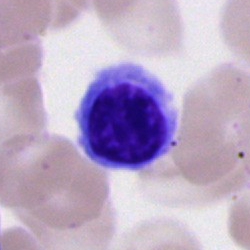

Q: Which cell type is shown here?
A: A nucleated red cell.